Bone marrow smear — 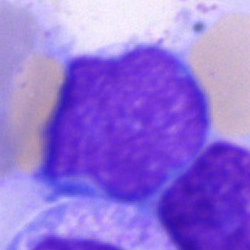 Morphological class: blast.